Bone marrow smear: 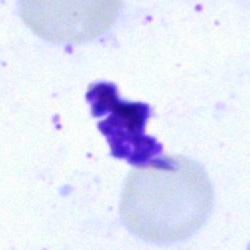

An artifact.